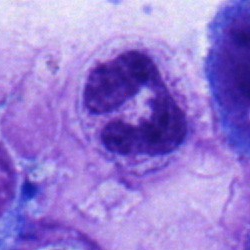
{"cell_type": "polymorphonuclear neutrophil", "lineage": "myeloid"}